Bone marrow aspirate smear: 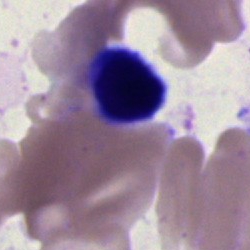
An artefact.